Bone marrow aspirate smear: 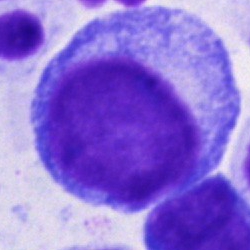Specimen: bone marrow smear.
Classification: progranulocyte.
Lineage: myeloid.